MGG stain. Peripheral blood smear. CellaVision DM96 — 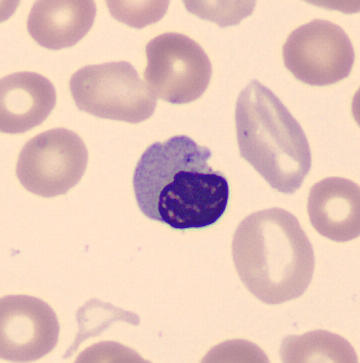
Q: Which cell type is shown here?
A: This is a nucleated red cell.